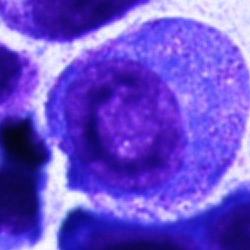 Classification — progranulocyte.